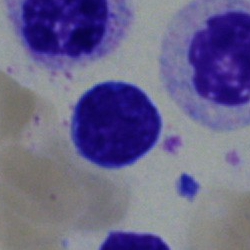
A lymphocyte.